Bone marrow smear; 250 by 250 pixels: 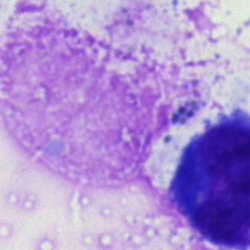 Morphological class — artifact.